Bone marrow aspirate smear:
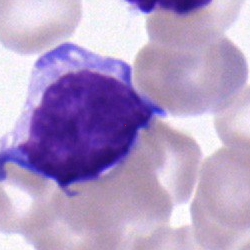
Morphological class: lymphocyte.